Bone marrow aspirate smear — 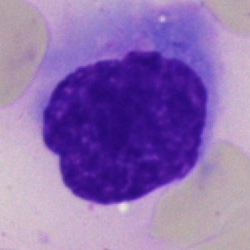

Morphology → artifact.